Bone marrow smear.
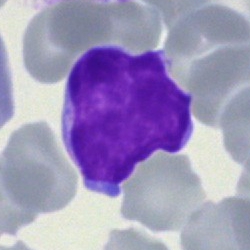Showing a lymphocyte (immature).